Field centered on one cell. Bone marrow smear: 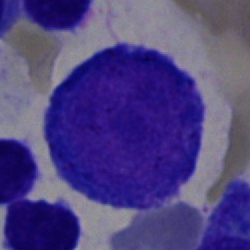 Morphological class — erythroblast.